Bone marrow aspirate smear:
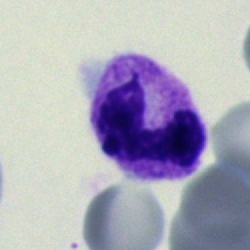 The morphological class is neutrophil (band).